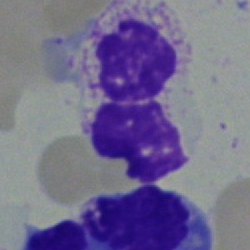

This is a polymorphonuclear neutrophil.